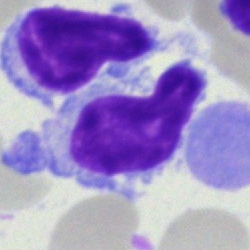Single-cell crop from a bone marrow smear: lymphocyte.